Bone marrow aspirate smear; MGG-stained:
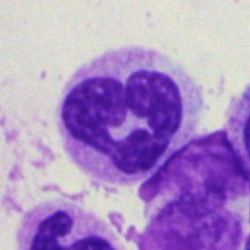 The cell type is neutrophil (band).